Bone marrow aspirate smear. May-Grünwald-Giemsa stain. 40× objective, oil immersion: 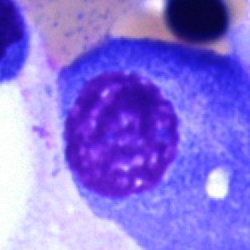The classification is plasmacyte.